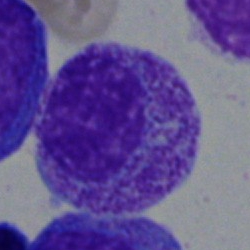Impression → myelocyte.